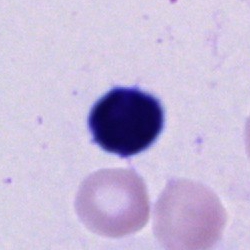
Morphological class — unidentifiable cell.